Bone marrow aspirate smear · May-Grünwald-Giemsa stain · image size 250×250:
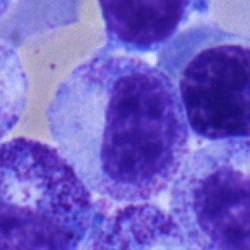

Q: What is shown here?
A: Metamyelocyte.